Bone marrow aspirate smear. 40× objective, oil immersion: 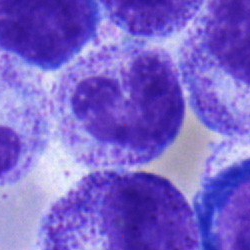 A band neutrophil.